Cell of interest centered in the field · peripheral blood film:
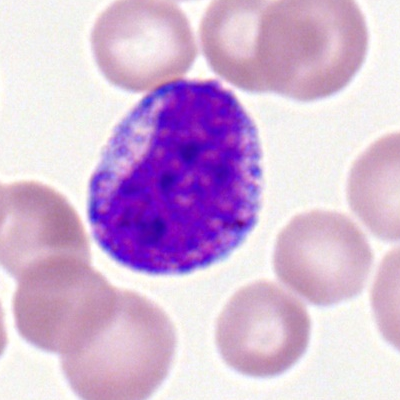 Showing a metamyelocyte.